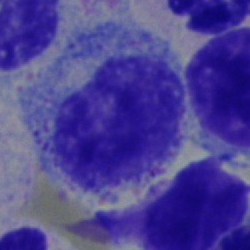
Q: What type of cell is this?
A: Myelocyte.